Cropped around one cell; bone marrow aspirate smear.
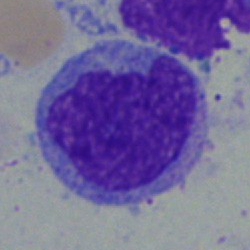
Cell type = blast cell.